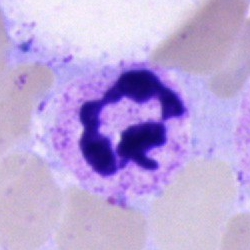
Single-cell crop from a bone marrow smear: neutrophil (segmented).